Bone marrow smear. 40× oil immersion — 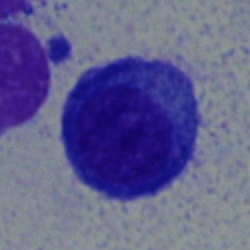Q: Identify the cell.
A: Plasmacyte.